Field centered on one cell. May-Grünwald-Giemsa/Pappenheim stain. Bone marrow aspirate smear: 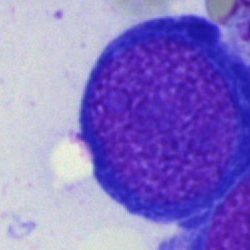
This is a nucleated red cell.